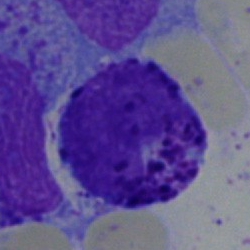A basophilic granulocyte on a bone marrow smear.